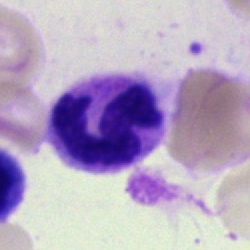

Bone marrow smear showing a segmented neutrophil.